Bone marrow smear
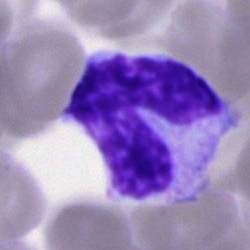

Q: What type of cell is this?
A: It is a band neutrophil.